Bone marrow aspirate smear; cell of interest centered in the field; 40× objective, oil immersion
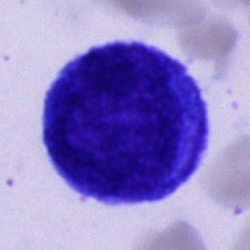 Impression — unidentifiable cell.